Cropped around one cell; bone marrow smear: 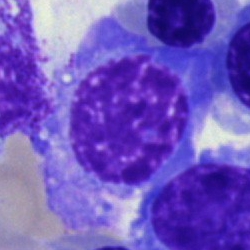This is a plasma cell.